Bone marrow smear
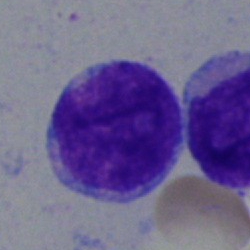

Q: What cell is this?
A: This is a blast.